Bone marrow smear:
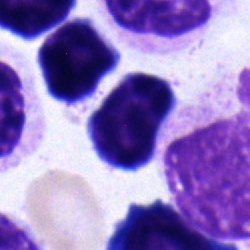
Specimen: bone marrow aspirate smear.
Morphological class: lymphocyte.
Lineage: lymphoid.